Bone marrow smear · field centered on one cell
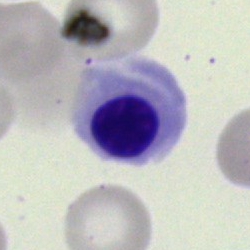 Morphology → nucleated red blood cell.